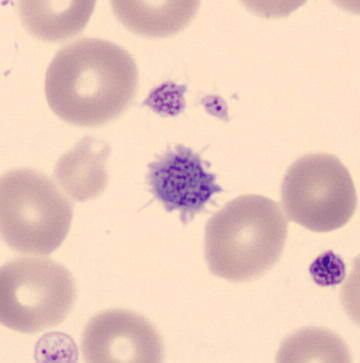
Morphology consistent with a platelet. Peripheral blood smear; MGG-stained.